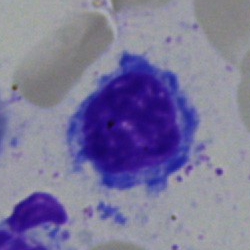

Cell — lymphocyte.